Bone marrow aspirate smear.
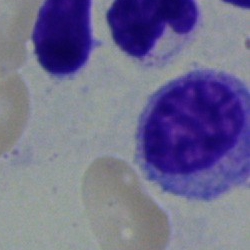

A myelocyte.